Bone marrow aspirate smear; cell of interest centered in the field; image size 250×250: 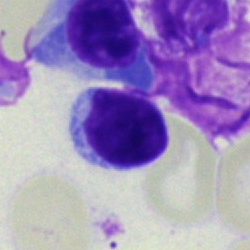

Classification — lymphocyte.